Bone marrow smear. 40× oil immersion
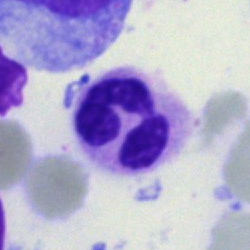
Q: Which cell type is shown here?
A: This is a neutrophil (segmented).